Bone marrow aspirate smear — 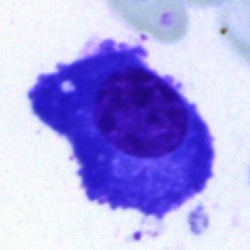 The cell type is plasma cell.